Cell of interest centered in the field; bone marrow aspirate smear; MGG-stained.
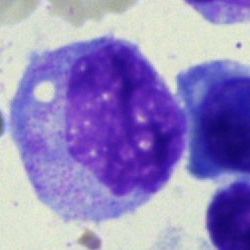Classification — blast.